Cropped around one cell · May-Grünwald-Giemsa stain · bone marrow smear
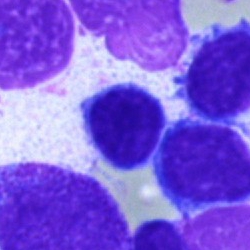

Morphological class — lymphocyte.